Bone marrow aspirate smear
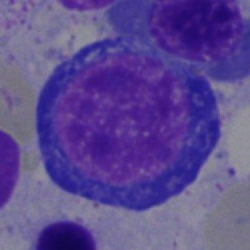

Cell at the center identified as an erythroblast.